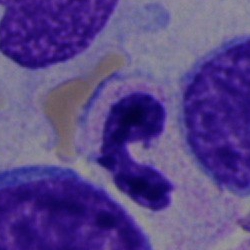
This is a segmented neutrophil.